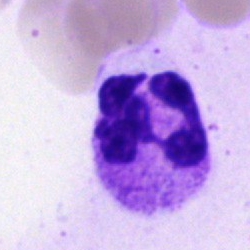
The cell is polymorphonuclear neutrophil.